Bone marrow smear: 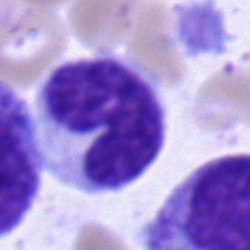

Cell = neutrophil (band).